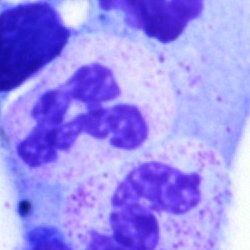 Specimen: bone marrow smear.
Cell type: segmented neutrophil.
Lineage: myeloid.